Bone marrow smear — 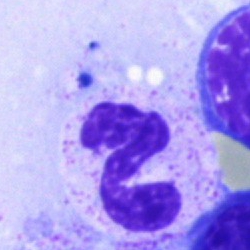 Morphological class = segmented neutrophil.